Peripheral blood film · cropped around one cell
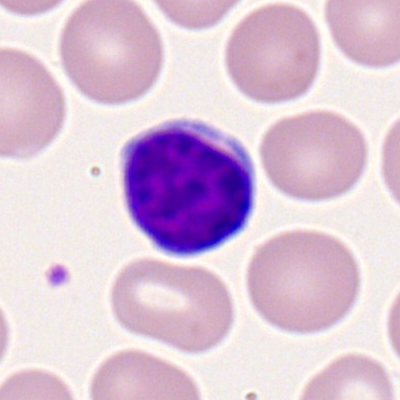

Q: Identify the cell.
A: It is a typical lymphocyte.